Field centered on one cell · image size 250×250 · bone marrow aspirate smear:
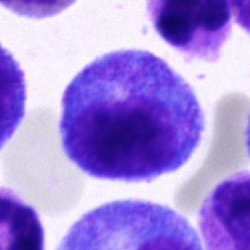

Promyelocyte.